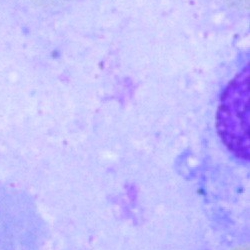The cell type is artefact.